Bone marrow aspirate smear. 250×250 px. Single-cell crop: 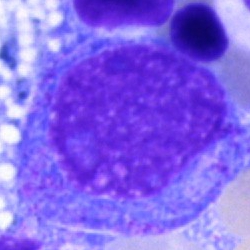Q: Which cell type is shown here?
A: A progranulocyte.